Bone marrow aspirate smear: 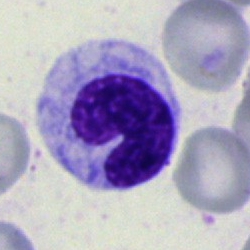

{"cell_type": "neutrophil (band)"}